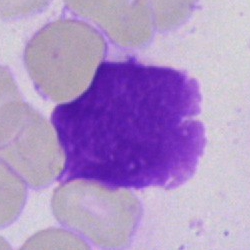

Q: What is shown here?
A: It is an artefact.